Bone marrow smear — 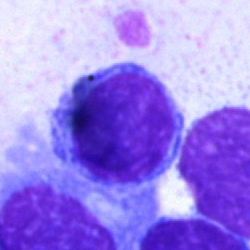

Lymphocyte.